Bone marrow aspirate smear; single-cell crop; Pappenheim-stained
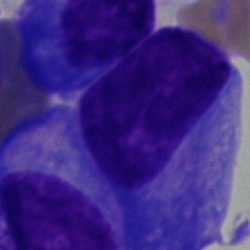 Classification — plasmacyte.